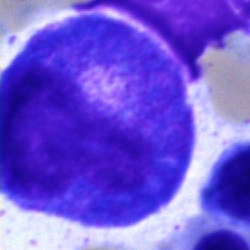
Morphology → promyelocyte.